Brightfield microscopy, 40× oil immersion · bone marrow aspirate smear
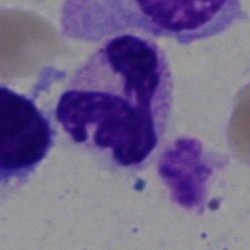
A polymorphonuclear neutrophil.